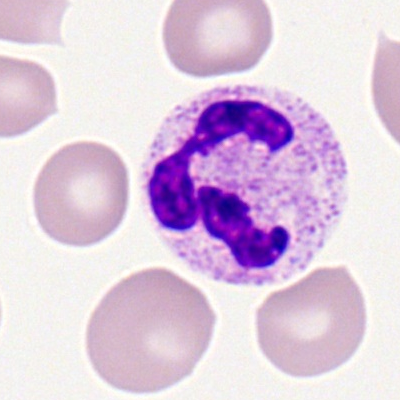 Morphology consistent with a segmented neutrophil.